Bone marrow aspirate smear — 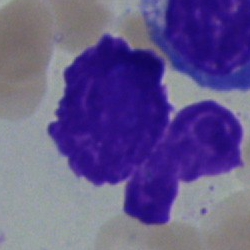
Specimen: bone marrow aspirate smear.
Classification: artefact.